Bone marrow aspirate smear; brightfield microscopy, 40× oil immersion:
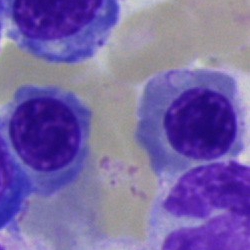
Cell = erythroblast.